Bone marrow smear.
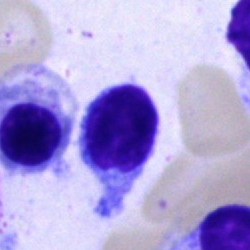

Impression → lymphocyte.